Cell of interest centered in the field · bone marrow smear:
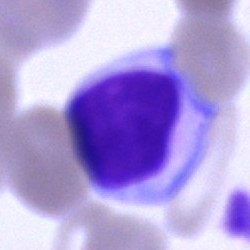 Q: Which cell type is shown here?
A: A lymphocyte.